Field centered on one cell; bone marrow aspirate smear — 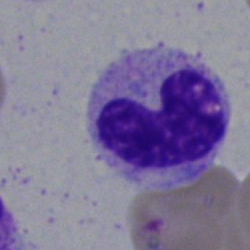
Cell — stab cell.